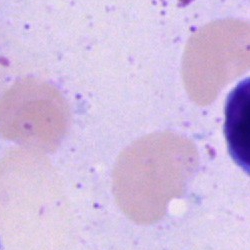
An artefact.